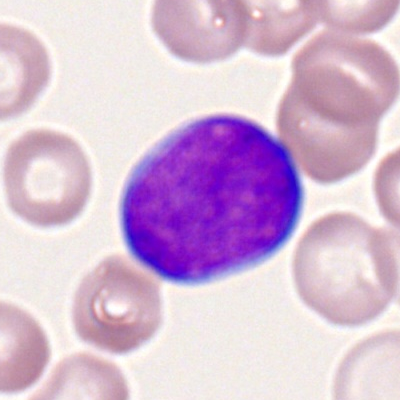Morphology → myeloblast.